Bone marrow smear.
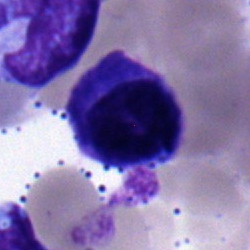 Morphological class: plasmacyte.